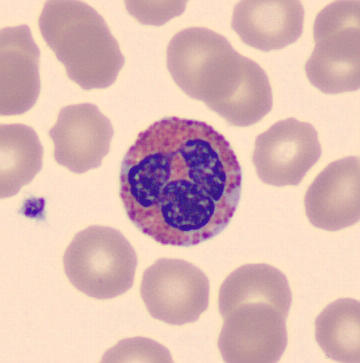
Showing an eosinophilic granulocyte.
Preparation: Cropped around one cell; peripheral blood film.